Bone marrow smear: 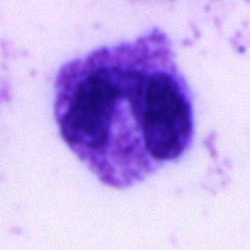 Cell at the center identified as a band-form neutrophil.